Single-cell crop; bone marrow aspirate smear; May-Grünwald-Giemsa/Pappenheim stain.
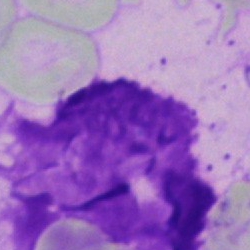

Cell = artifact.